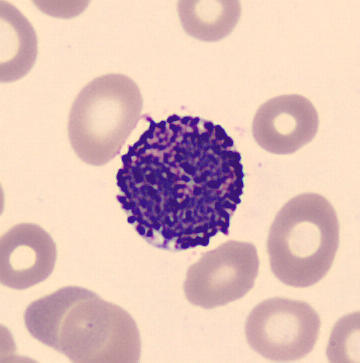
Morphology — basophil.